Bone marrow aspirate smear · Pappenheim-stained · cell of interest centered in the field: 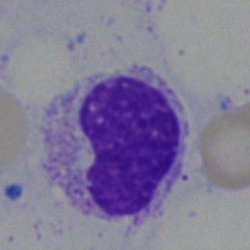 Classification: metamyelocyte.